40× objective, oil immersion. MGG-stained. Bone marrow smear
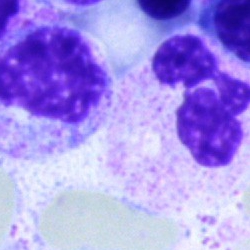
Q: What is shown here?
A: This is a polymorphonuclear neutrophil.